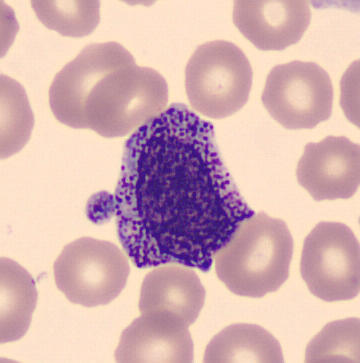
Single-cell crop; peripheral blood film. The classification is myelocyte.